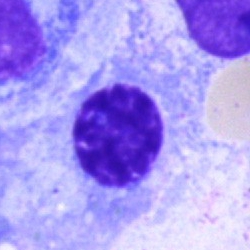

Impression → erythroblast.